Bone marrow smear:
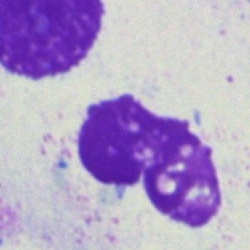 Cell at the center identified as an artefact.